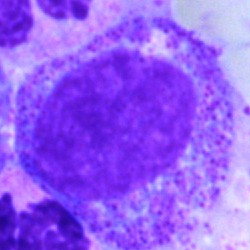
Bone marrow aspirate smear, cell at the center — nucleated red blood cell.